Bone marrow smear — 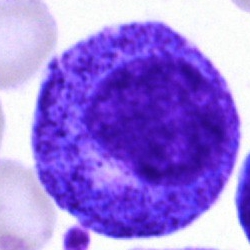
Progranulocyte.